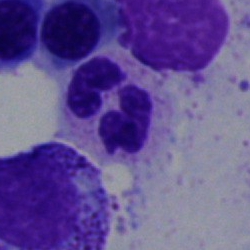 Q: What cell is this?
A: It is a segmented neutrophil.